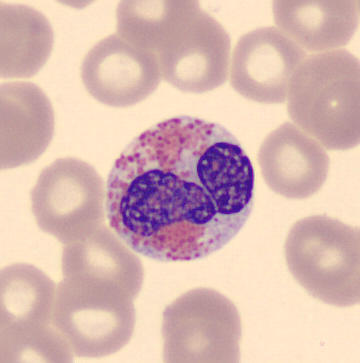

Q: Identify the cell.
A: An eosinophilic granulocyte.
Acquisition: Peripheral blood film · image size 360×363.